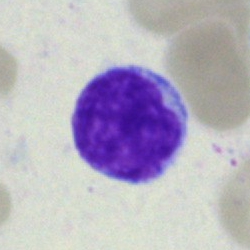

Bone marrow smear showing a blast.